Bone marrow aspirate smear · image size 250×250.
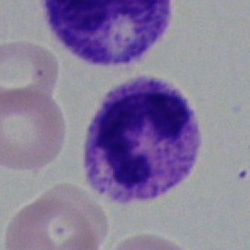 Cell type — segmented neutrophil.